Bone marrow aspirate smear — 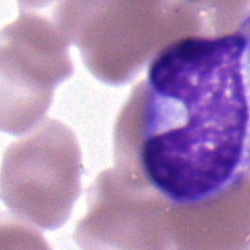
Morphology consistent with a band-form neutrophil.